Cell of interest centered in the field. Brightfield microscopy, 40× oil immersion. Bone marrow aspirate smear — 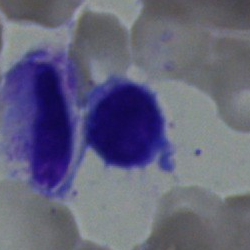Q: Which cell type is shown here?
A: Lymphocyte.